Bone marrow smear: 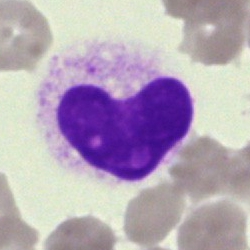
Q: What is shown here?
A: It is an artifact.